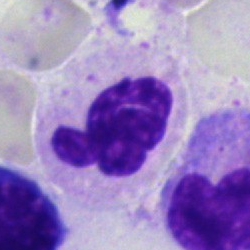Q: Which cell type is shown here?
A: A polymorphonuclear neutrophil.